Bone marrow smear — 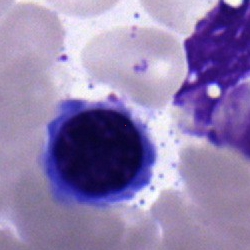

{"cell_type": "nucleated red cell"}